Bone marrow smear · 40× oil immersion.
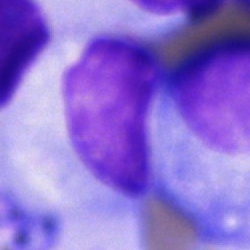Cell type = unidentifiable cell.